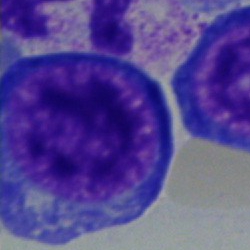A pronormoblast on a bone marrow smear.